Bone marrow aspirate smear · single-cell crop: 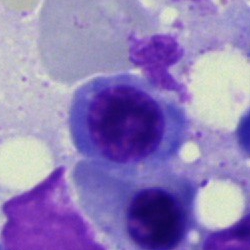 Cell at the center identified as a normoblast.